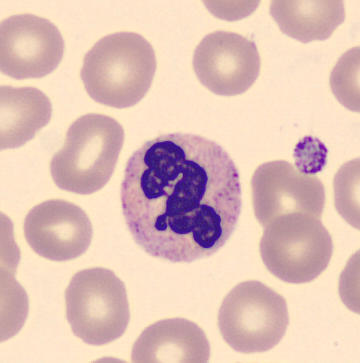 Image: Peripheral blood film.
{"cell_type": "segmented neutrophil", "lineage": "myeloid"}